Bone marrow smear:
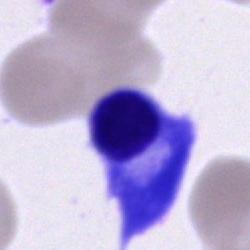Cell type: plasma cell.